Bone marrow aspirate smear
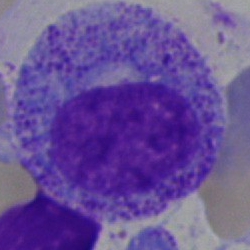
{"cell_type": "progranulocyte", "lineage": "myeloid"}